Bone marrow smear; MGG-stained
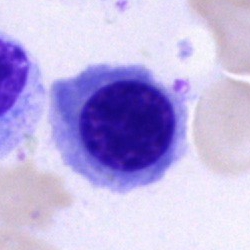 The cell is nucleated red cell.